Bone marrow aspirate smear.
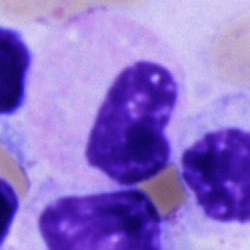

The cell is unidentifiable cell.